Bone marrow aspirate smear. Field centered on one cell.
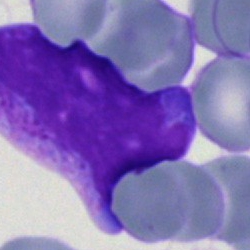
This is a blast.